Bone marrow aspirate smear.
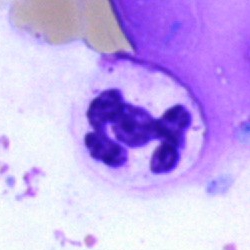

A polymorphonuclear neutrophil.